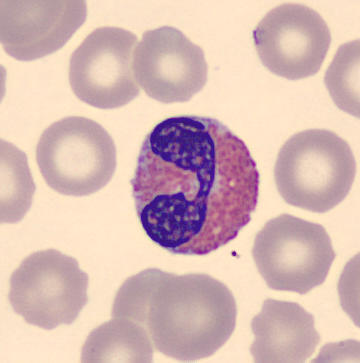 Q: Identify the cell.
A: Eosinophilic granulocyte.
Peripheral blood film.